Bone marrow smear; May-Grünwald-Giemsa/Pappenheim stain:
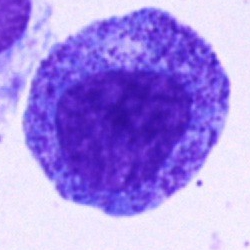
Cell type — progranulocyte.